Single-cell crop. MGG stain. Peripheral blood smear
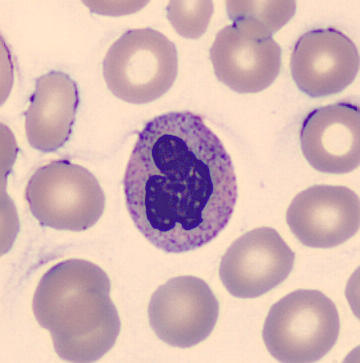Cell — polymorphonuclear neutrophil.